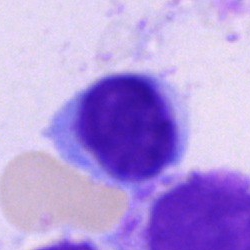
Q: What type of cell is this?
A: This is a lymphocyte.